Peripheral blood film: 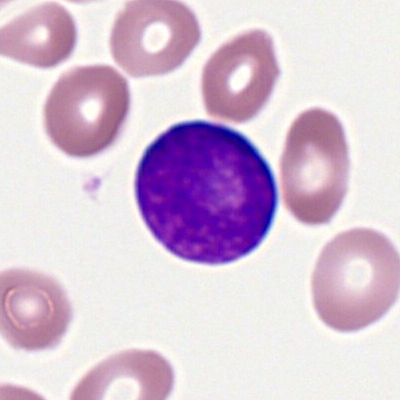
Morphology — myeloid blast.